Brightfield microscopy, 40× oil immersion; bone marrow smear — 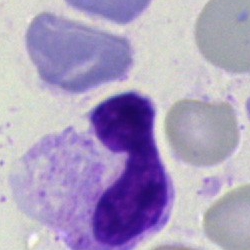

Impression — artifact.